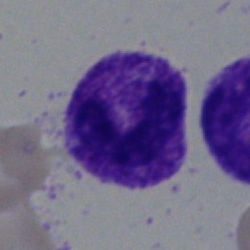 Morphological class: neutrophil (segmented).